Single-cell crop. Bone marrow aspirate smear — 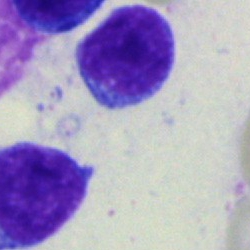

Specimen: bone marrow aspirate smear.
Cell type: lymphocyte.
Lineage: lymphoid.